40× oil immersion. 250×250 px. Bone marrow smear — 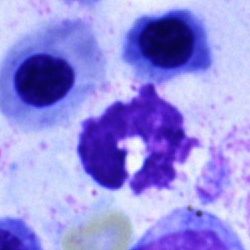Specimen: bone marrow aspirate smear.
Cell type: polymorphonuclear neutrophil.
Lineage: myeloid.